Bone marrow aspirate smear: 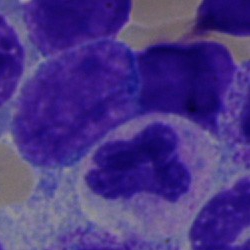
Cell: neutrophil (segmented).